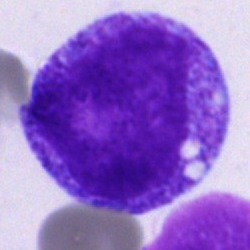 Morphological class — progranulocyte.